Bone marrow smear.
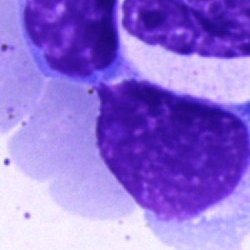Specimen: bone marrow smear.
Cell type: artefact.